Bone marrow aspirate smear:
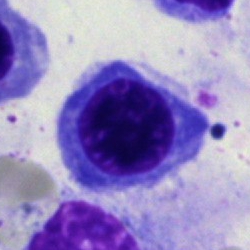A normoblast.